Image size 250×250. Brightfield microscopy, 40× oil immersion. Bone marrow aspirate smear: 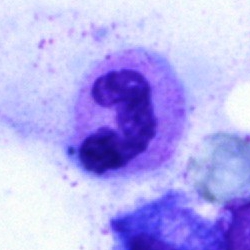Specimen: bone marrow aspirate smear.
Morphological class: segmented neutrophil.